Image size 250×250. Bone marrow aspirate smear:
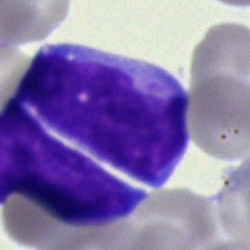 Specimen: bone marrow smear.
Cell: blast.